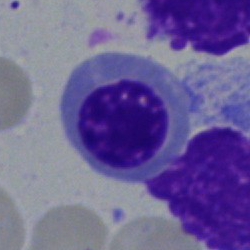 Classification = normoblast.